May-Grünwald-Giemsa stain · cropped around one cell · bone marrow aspirate smear: 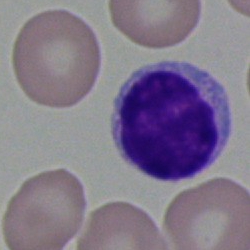 Morphological class = lymphocyte.